250×250 · brightfield microscopy, 40× oil immersion · bone marrow aspirate smear.
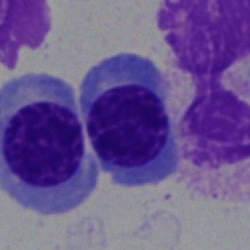Q: What cell is this?
A: This is a normoblast.